Single-cell crop; Romanowsky stain; peripheral blood film.
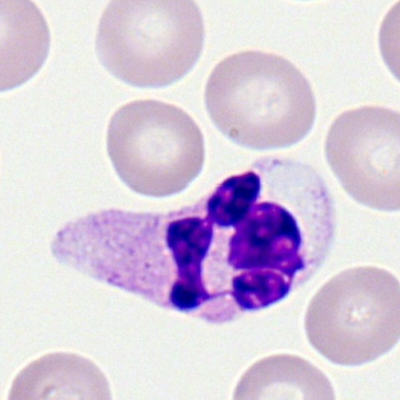Segmented neutrophil.